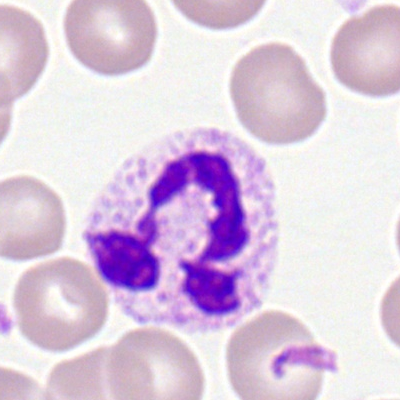The morphological class is segmented neutrophil.